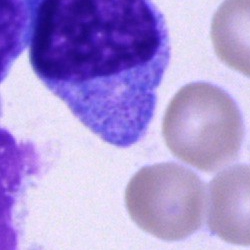

The cell is blast.